Bone marrow aspirate smear:
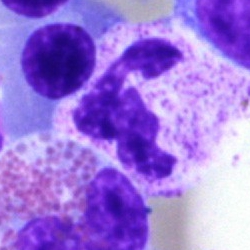
Cell at the center identified as a polymorphonuclear neutrophil.